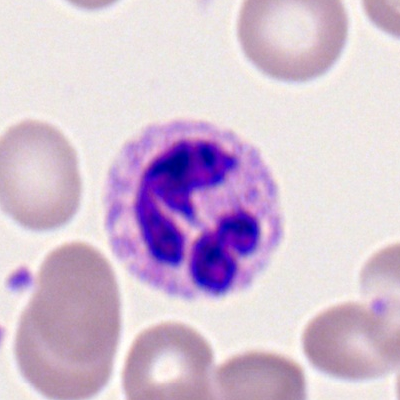
Cell type: segmented neutrophil.